Peripheral blood smear.
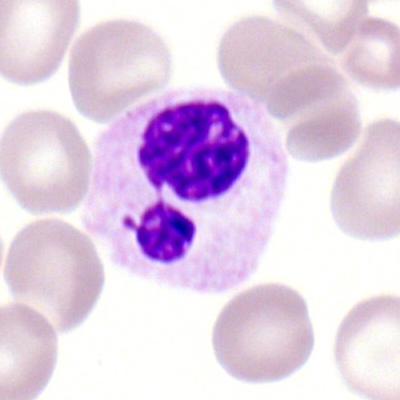 Showing a segmented neutrophil.